Bone marrow aspirate smear:
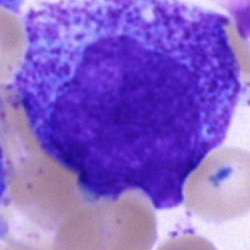
Q: What is the morphological classification of this cell?
A: A progranulocyte.